Bone marrow smear · 250×250 px — 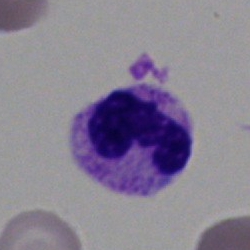 {"cell_type": "polymorphonuclear neutrophil"}